Bone marrow aspirate smear: 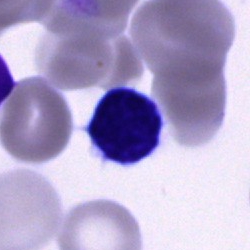
Morphological class = lymphocyte.